Bone marrow aspirate smear — 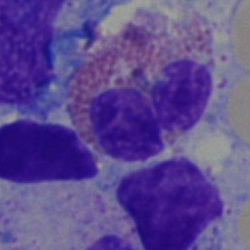This is an eosinophilic granulocyte.